250×250 · cell of interest centered in the field · bone marrow smear
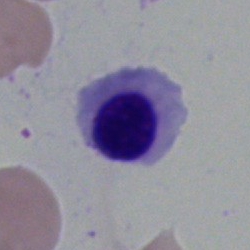
Specimen: bone marrow aspirate smear.
Cell type: nucleated red cell.